Bone marrow smear
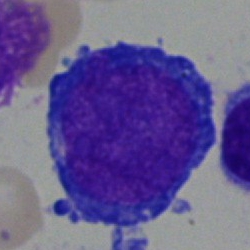Proerythroblast.